Bone marrow smear — 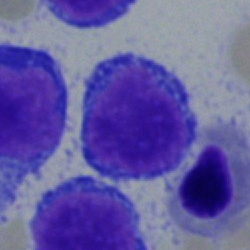 Q: Identify the cell.
A: It is a lymphocyte.